Bone marrow aspirate smear:
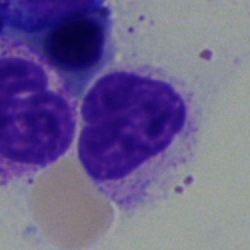
Morphology → band neutrophil.